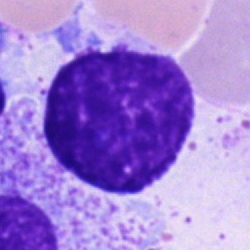 Specimen: bone marrow smear.
Cell: artifact.